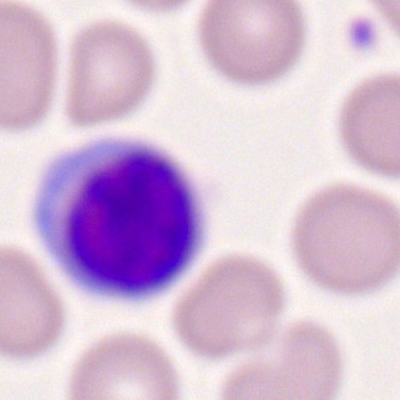

Q: Which cell type is shown here?
A: A lymphocyte.